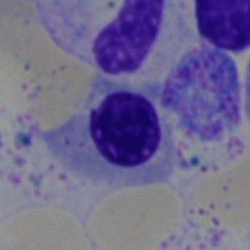

A nucleated red cell.